Bone marrow smear: 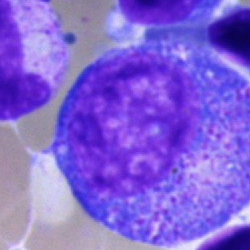Progranulocyte.